250 by 250 pixels · May-Grünwald-Giemsa/Pappenheim stain · bone marrow smear
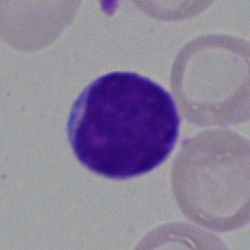 Lymphocyte.